Bone marrow smear
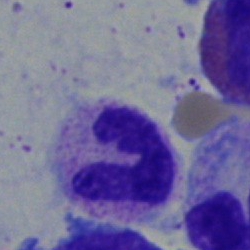 Morphology consistent with a polymorphonuclear neutrophil.